Bone marrow aspirate smear:
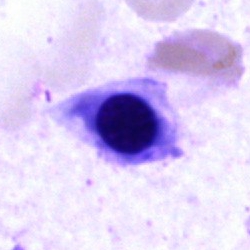

Classification = erythroblast.